Bone marrow smear:
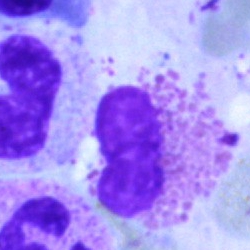
Specimen: bone marrow aspirate smear.
Cell type: eosinophil.
Lineage: myeloid.